Bone marrow aspirate smear. 250 by 250 pixels: 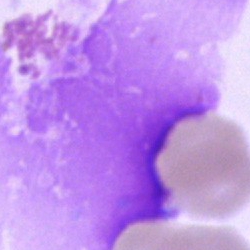

An artifact.